Peripheral blood film: 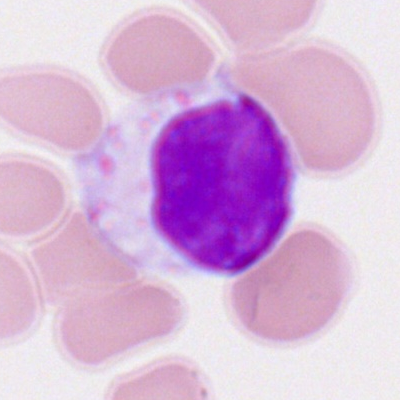

Q: What is shown here?
A: This is a lymphocyte.